250×250 px · bone marrow smear: 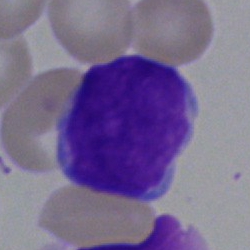 Q: Identify the cell.
A: Blast.